Bone marrow smear
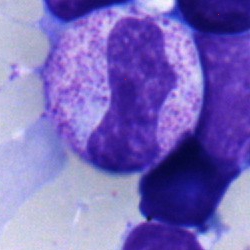 Stab cell.